Bone marrow smear; brightfield, 40× oil-immersion objective; 250 by 250 pixels — 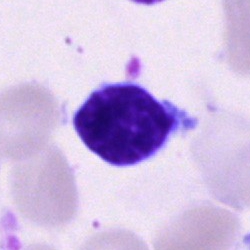The cell shown is a lymphocyte.